250×250 px; bone marrow smear
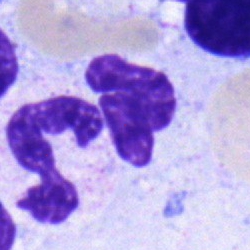 Cell = neutrophil (segmented).